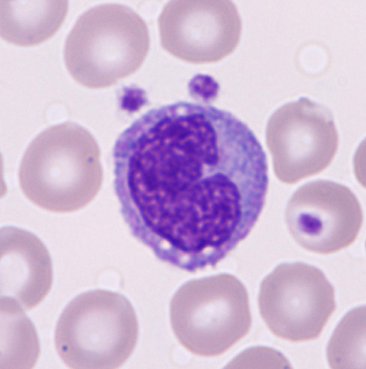Preparation: 366 by 369 pixels · MGG-stained · peripheral blood film. Morphology → monocyte.